Bone marrow smear · image size 250×250.
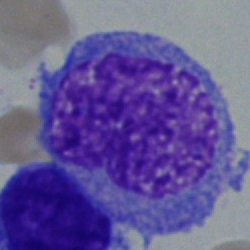
Morphology — blast.